Bone marrow aspirate smear · cell of interest centered in the field · May-Grünwald-Giemsa stain:
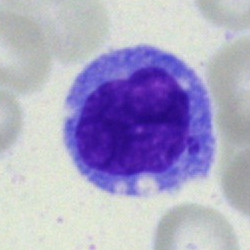

Specimen: bone marrow smear.
Cell: monocyte.
Lineage: myeloid.